Bone marrow smear — 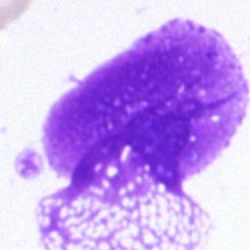 Impression → artifact.